Bone marrow smear · 250 by 250 pixels:
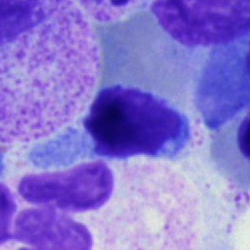The cell type is lymphocyte.